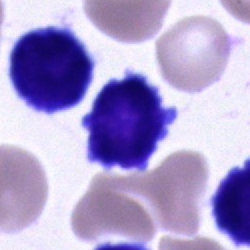 Morphological class = lymphocyte.